Bone marrow smear:
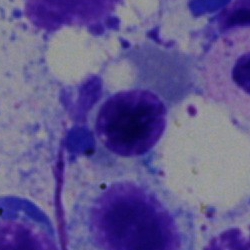 The cell shown is a normoblast.